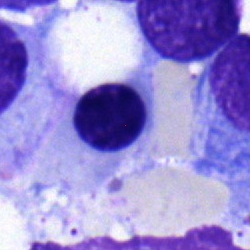 Cell type — erythroblast.